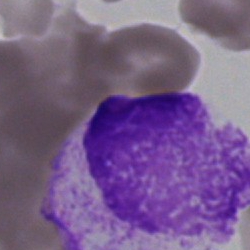Cell type: artifact.